Bone marrow aspirate smear
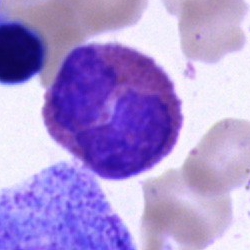Eosinophilic granulocyte.